Bone marrow smear.
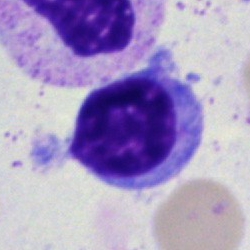

Lymphocyte.